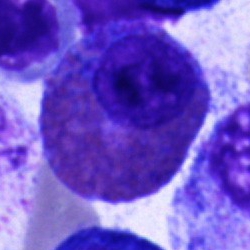

Specimen: bone marrow aspirate smear.
Classification: eosinophil.
Lineage: myeloid.